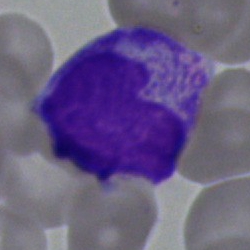

{"cell_type": "metamyelocyte", "lineage": "myeloid"}